Bone marrow aspirate smear; May-Grünwald-Giemsa stain.
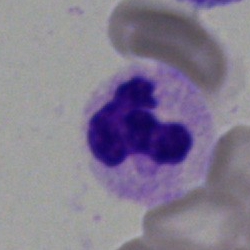
Q: What is the morphological classification of this cell?
A: Neutrophil (segmented).